Bone marrow aspirate smear: 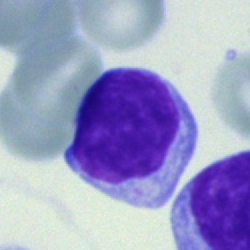 Specimen: bone marrow aspirate smear.
Classification: lymphocyte.